Field centered on one cell; bone marrow aspirate smear; MGG-stained
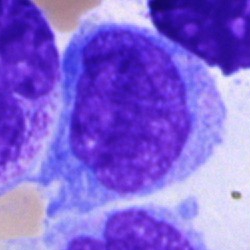

This is a blast.